Bone marrow aspirate smear; 250 by 250 pixels; 40× oil immersion: 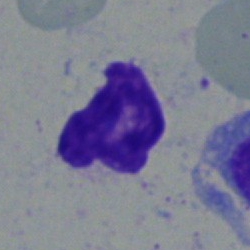
Specimen: bone marrow aspirate smear.
Cell: artefact.